Bone marrow smear. 250×250
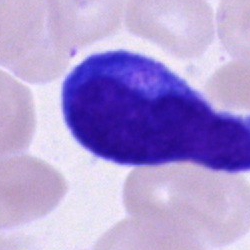

Specimen: bone marrow smear.
Classification: unidentifiable cell.